Bone marrow aspirate smear:
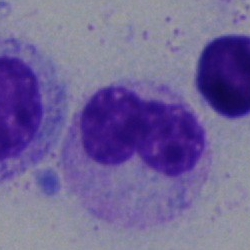
Specimen: bone marrow aspirate smear.
Cell type: metamyelocyte.